Pappenheim-stained · 250 by 250 pixels · bone marrow smear — 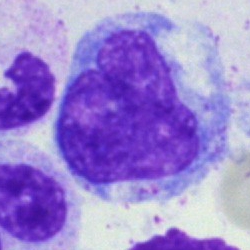

Specimen: bone marrow aspirate smear.
Cell type: monocyte.
Lineage: myeloid.